Bone marrow aspirate smear · 40× oil immersion.
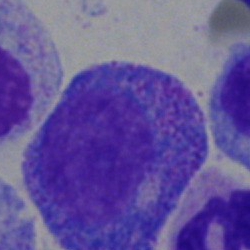

{"cell_type": "promyelocyte", "lineage": "myeloid"}